May-Grünwald-Giemsa stain; 40× oil immersion; bone marrow aspirate smear
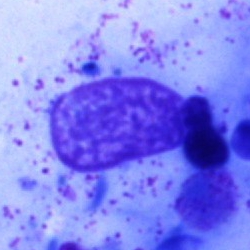An artefact.